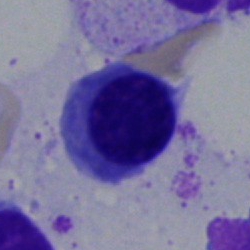

Q: Identify the cell.
A: This is a nucleated red blood cell.